Bone marrow smear.
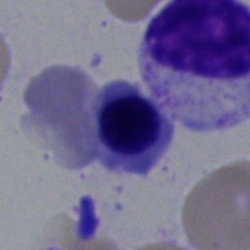 Cell at the center identified as an erythroblast.